250 by 250 pixels. Bone marrow aspirate smear:
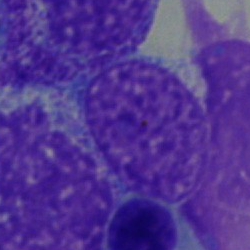

Q: What is shown here?
A: Artifact.